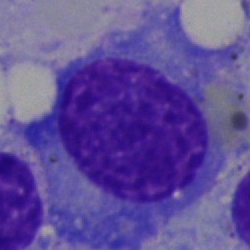 A plasma cell.